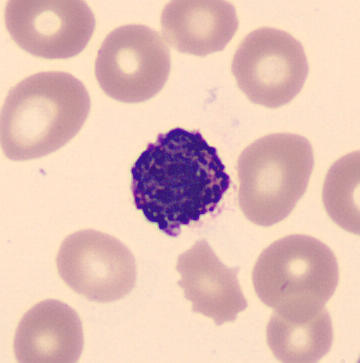Q: What is shown here?
A: This is a basophil.